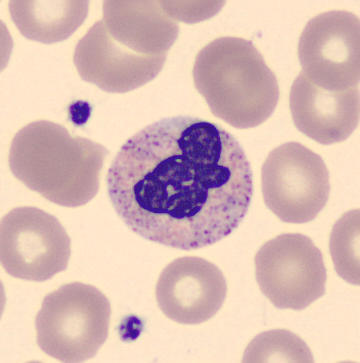

Acquisition: 360×363 px; peripheral blood smear.
Morphological class — stab cell.